Peripheral blood film: 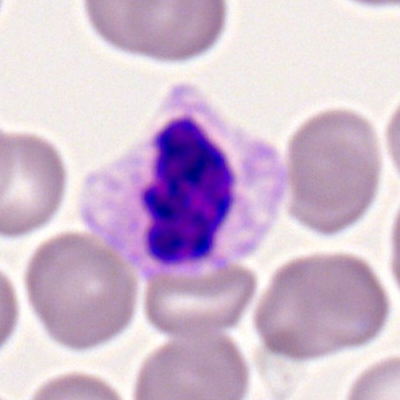
Cell — segmented neutrophil.